Bone marrow aspirate smear; 250×250; brightfield microscopy, 40× oil immersion.
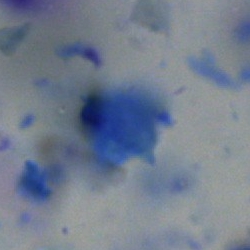 Morphology → artefact.